Bone marrow aspirate smear — 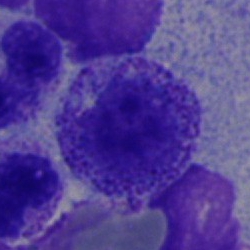 A myelocyte.